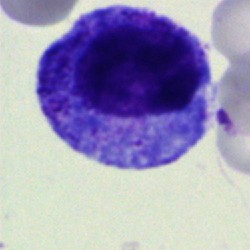
Q: What cell is this?
A: This is a promyelocyte.